MGG-stained · bone marrow smear:
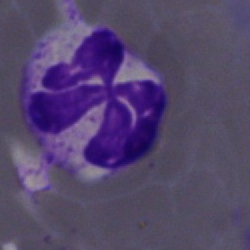 The cell is neutrophil (segmented).